Cropped around one cell. May-Grünwald-Giemsa stain. Bone marrow aspirate smear — 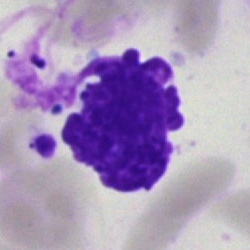

Morphology — artefact.